Bone marrow smear · cell of interest centered in the field
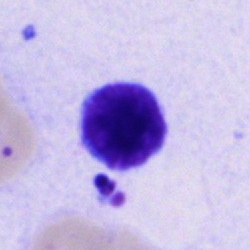

{"cell_type": "lymphocyte", "lineage": "lymphoid"}